250 by 250 pixels; MGG-stained; bone marrow smear — 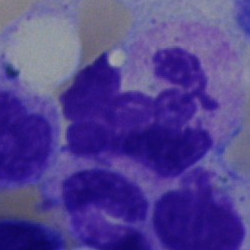
Classification = polymorphonuclear neutrophil.